250×250. Bone marrow smear. Brightfield microscopy, 40× oil immersion.
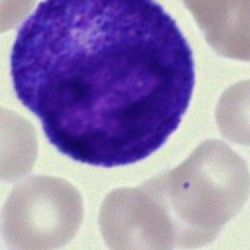{"cell_type": "promyelocyte", "lineage": "myeloid"}